250×250 px · bone marrow aspirate smear.
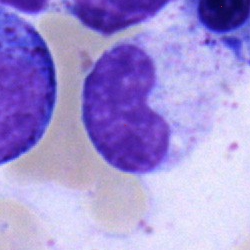

Impression → metamyelocyte.